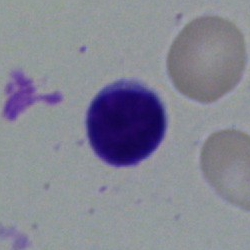 {"cell_type": "lymphocyte", "lineage": "lymphoid"}